400×400 px. Peripheral blood smear.
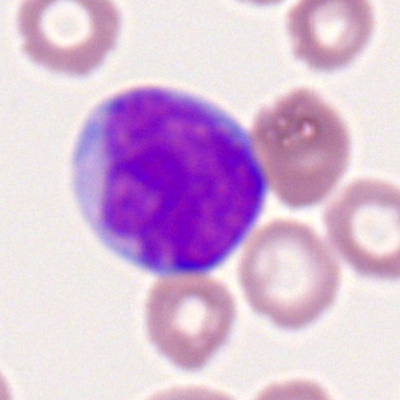{"cell_type": "myeloid blast", "lineage": "myeloid"}